Bone marrow aspirate smear: 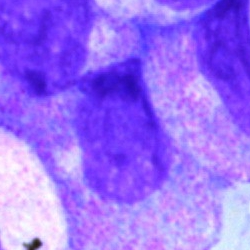 The cell shown is a myelocyte.